Bone marrow smear. Image size 250×250 — 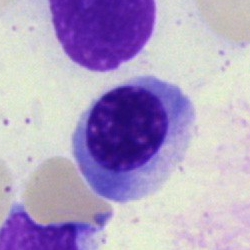 Cell: erythroblast.